250 by 250 pixels; bone marrow aspirate smear.
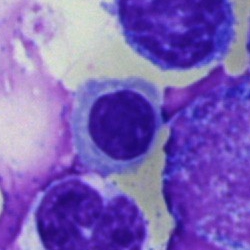 Cell = normoblast.